Single-cell crop; 40× oil immersion; bone marrow aspirate smear.
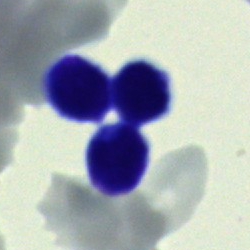

Q: What type of cell is this?
A: It is a lymphocyte.